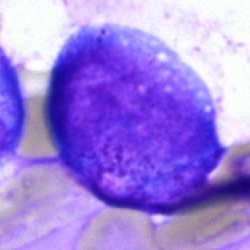Cell at the center identified as a promyelocyte.